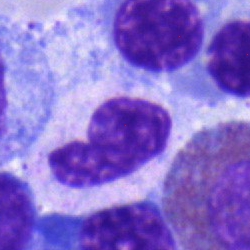 Classification = band-form neutrophil.